Peripheral blood smear · 400 by 400 pixels
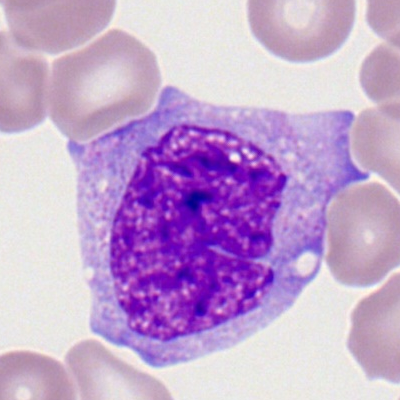Showing a monocyte.